Bone marrow smear: 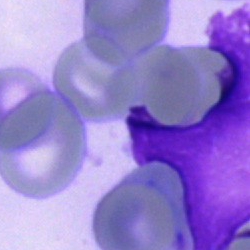
Showing an artefact.